Brightfield microscopy, 40× oil immersion; bone marrow smear; 250 by 250 pixels — 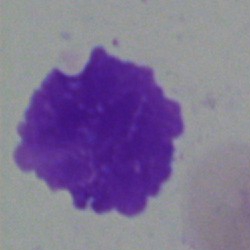 Morphology — artefact.